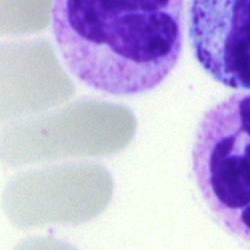Classification = unidentifiable cell.